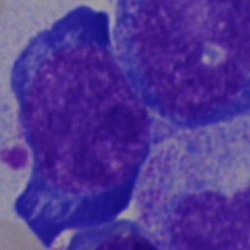{"cell_type": "proerythroblast"}